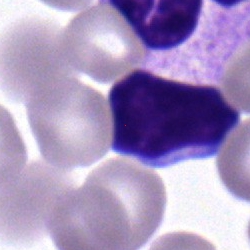

{"cell_type": "lymphocyte", "lineage": "lymphoid"}